Field centered on one cell; bone marrow smear; MGG-stained
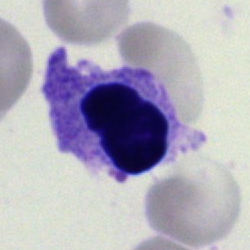 Cell type: nucleated red blood cell.